Brightfield, 100× oil-immersion objective. Peripheral blood film
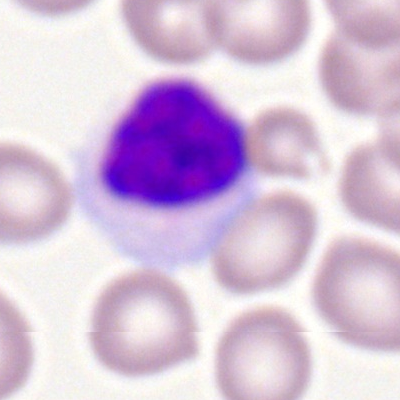
Morphology → lymphocyte.